Bone marrow aspirate smear:
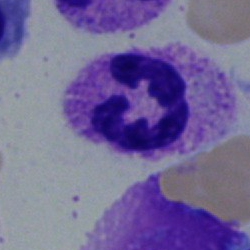 Morphology → polymorphonuclear neutrophil.